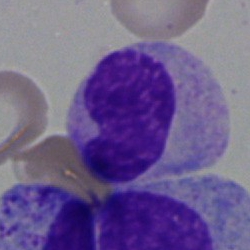
The morphological class is monocyte.